May-Grünwald-Giemsa stain; bone marrow smear: 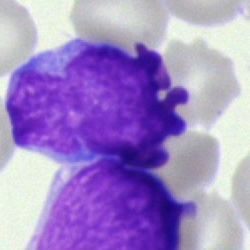

Cell at the center identified as a blast.